Bone marrow aspirate smear:
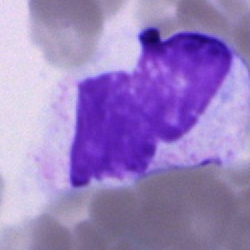{"cell_type": "unidentifiable cell"}